40× objective, oil immersion · bone marrow smear:
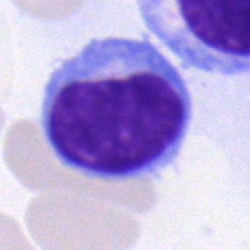

{"cell_type": "lymphocyte"}